Bone marrow aspirate smear
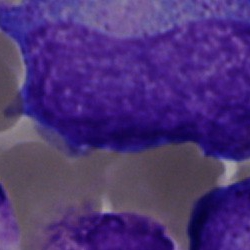 The cell shown is a progranulocyte.